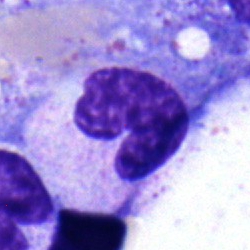

A stab cell on a bone marrow smear.